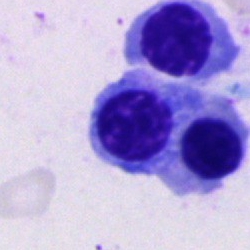

Morphological class — nucleated red cell.